Bone marrow smear — 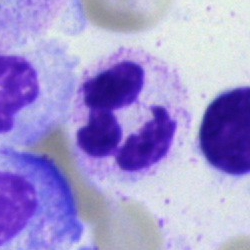The classification is polymorphonuclear neutrophil.